Bone marrow smear.
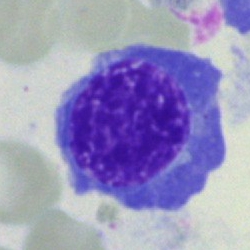Nucleated red cell.